Bone marrow aspirate smear.
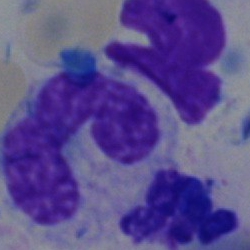
Impression — monocyte.